Peripheral blood smear — 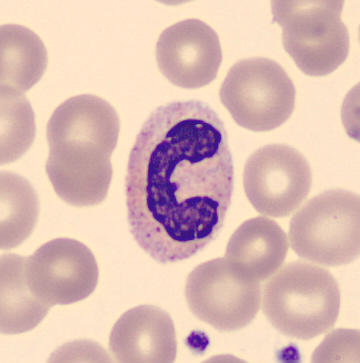Stab cell.